Bone marrow smear — 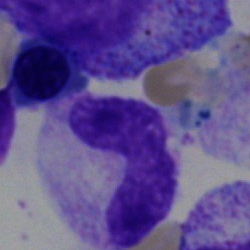Morphology → neutrophil (band).